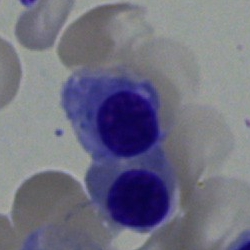 Specimen: bone marrow smear.
Morphological class: erythroblast.
Lineage: erythroid.